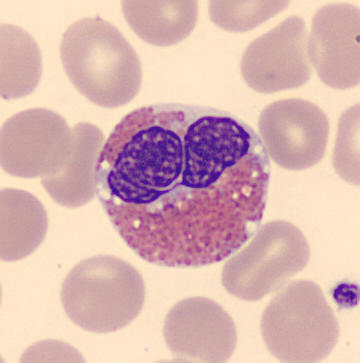Classification: eosinophilic granulocyte.